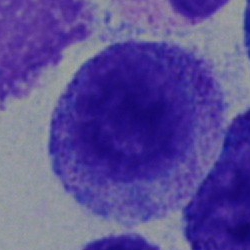
Specimen: bone marrow aspirate smear.
Classification: promyelocyte.
Lineage: myeloid.